Field centered on one cell; bone marrow smear:
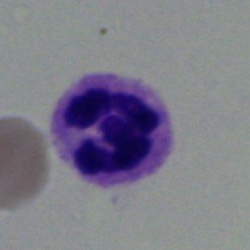
Cell type: segmented neutrophil.